Bone marrow aspirate smear
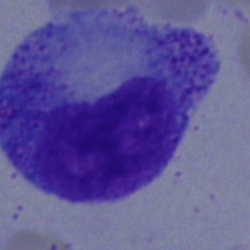

The morphological class is progranulocyte.